Pappenheim-stained · bone marrow aspirate smear.
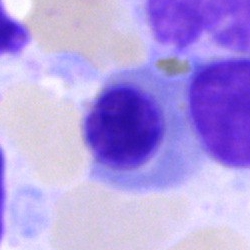

{"cell_type": "nucleated red blood cell", "lineage": "erythroid"}